Bone marrow smear; 250×250 — 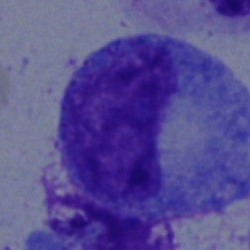

The morphological class is promyelocyte.